Bone marrow smear
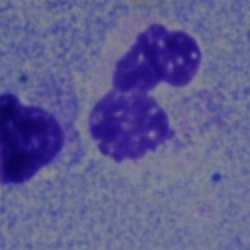
This is a segmented neutrophil.